Image size 250×250 · field centered on one cell · bone marrow smear:
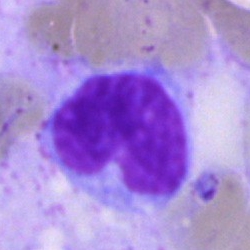 The cell shown is a blast.